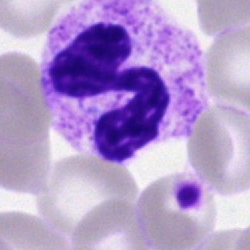

Impression — segmented neutrophil.